Peripheral blood film
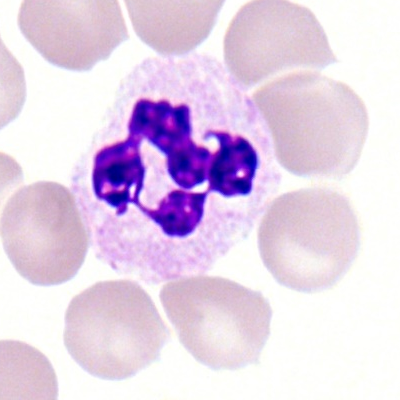

Morphology consistent with a polymorphonuclear neutrophil.